250×250 px · bone marrow smear:
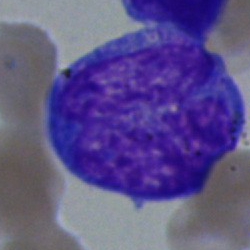 Morphology — blast.